Bone marrow smear: 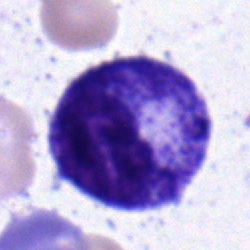Q: What cell is this?
A: This is a myelocyte.